Bone marrow aspirate smear
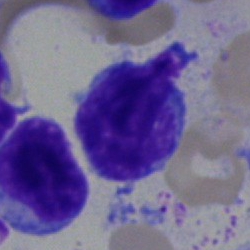 Specimen: bone marrow aspirate smear.
Classification: lymphocyte.
Lineage: lymphoid.